Peripheral blood smear; 100× oil immersion, 14.14 px/µm:
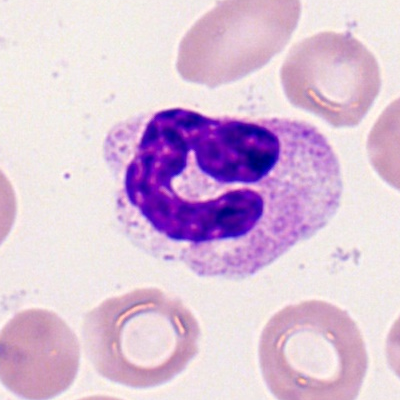

Neutrophil (segmented).